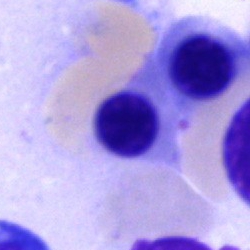

Single-cell crop from a bone marrow smear: nucleated red cell.